Bone marrow smear:
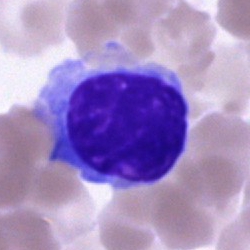Impression — erythroblast.